Peripheral blood film: 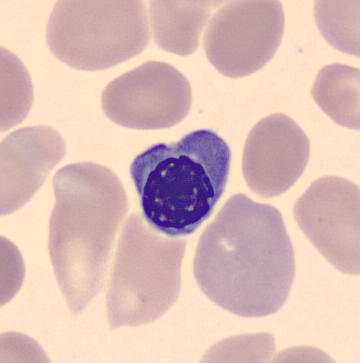Q: What type of cell is this?
A: A nucleated red cell.